Bone marrow aspirate smear; 250 by 250 pixels — 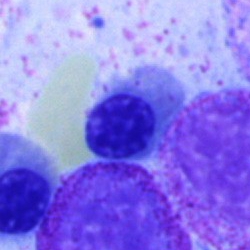

{"cell_type": "erythroblast"}